Bone marrow aspirate smear.
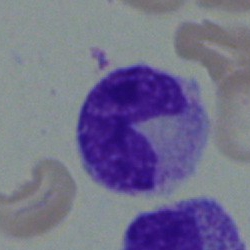
Q: Which cell type is shown here?
A: It is a neutrophil (band).